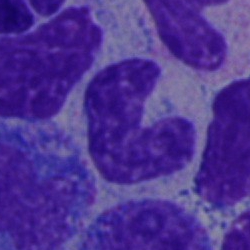

{"cell_type": "stab cell"}